Bone marrow smear.
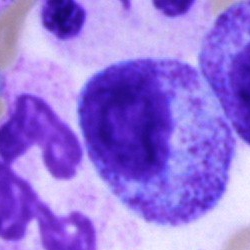Cell — promyelocyte.